MGG-stained. Bone marrow aspirate smear. Cropped around one cell:
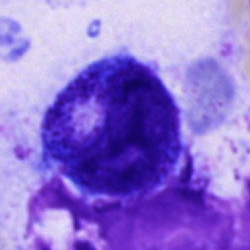 The cell shown is a progranulocyte.